Brightfield, 40× oil-immersion objective. Cropped around one cell. Bone marrow aspirate smear.
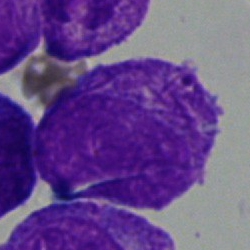

Cell — faggot cell.